Cropped around one cell; bone marrow smear; 40× oil immersion
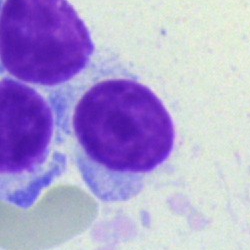Q: What is shown here?
A: This is a lymphocyte.